May-Grünwald-Giemsa/Pappenheim stain; bone marrow aspirate smear
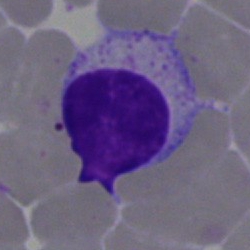 {"cell_type": "lymphocyte", "lineage": "lymphoid"}